Bone marrow aspirate smear; image size 250×250:
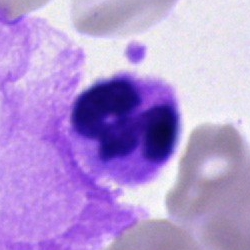

The cell shown is an artifact.